Bone marrow aspirate smear. 250 by 250 pixels. May-Grünwald-Giemsa stain: 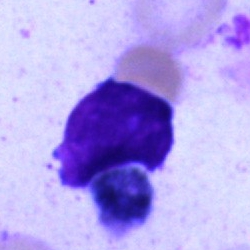
Artifact.